Bone marrow aspirate smear.
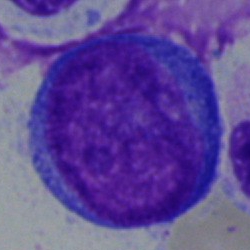
The cell type is blast.